Bone marrow aspirate smear: 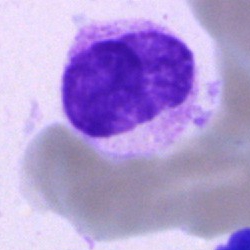

Morphology consistent with an artefact.